M8 digital microscope (Precipoint), 100× oil immersion; peripheral blood smear; cropped around one cell.
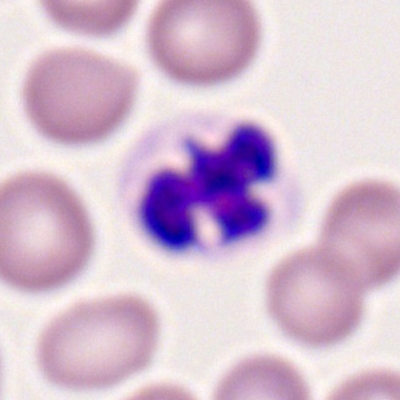Polymorphonuclear neutrophil.